250×250 px. Bone marrow aspirate smear.
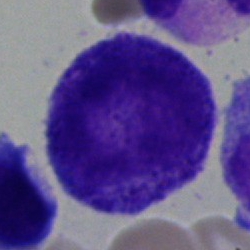Impression — progranulocyte.